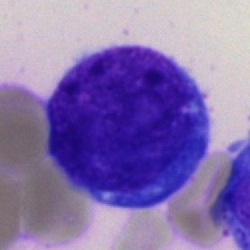 Q: Which cell type is shown here?
A: It is a blast cell.